Bone marrow aspirate smear — 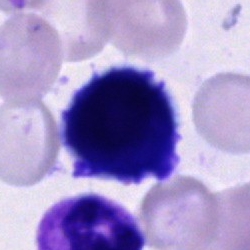

Showing an unidentifiable cell.